Field centered on one cell · bone marrow smear — 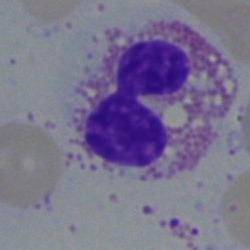

Q: Identify the cell.
A: This is an eosinophil.